Bone marrow smear; brightfield microscopy, 40× oil immersion:
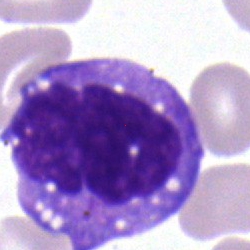

Cell: monocyte.